250×250 · bone marrow smear · 40× objective, oil immersion
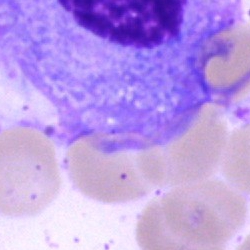
Impression → plasmacyte.